Bone marrow aspirate smear: 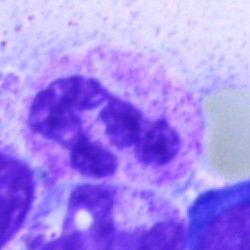Impression — neutrophil (segmented).